40× oil immersion. Bone marrow aspirate smear
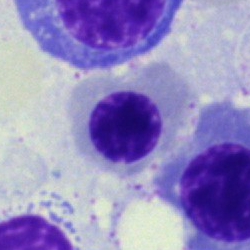

Morphology → nucleated red cell.